Bone marrow aspirate smear:
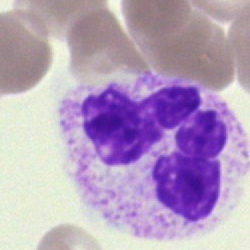Cell at the center identified as a segmented neutrophil.